Brightfield microscopy, 40× oil immersion; Pappenheim-stained; bone marrow smear.
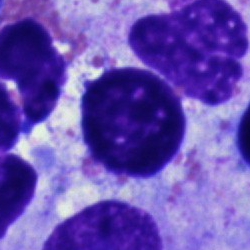
Classification = artifact.